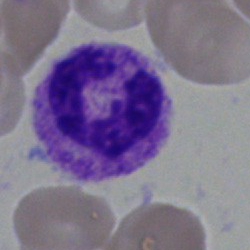Specimen: bone marrow aspirate smear.
Cell: segmented neutrophil.
Lineage: myeloid.